40× objective, oil immersion. Bone marrow aspirate smear
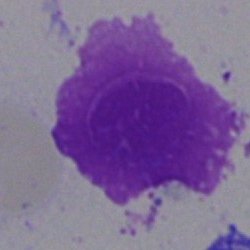

Q: What is shown here?
A: It is an artifact.